250×250. Cell of interest centered in the field. Bone marrow smear:
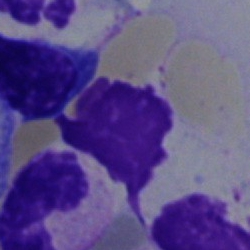
Cell type — artefact.